Image size 250×250 · bone marrow smear.
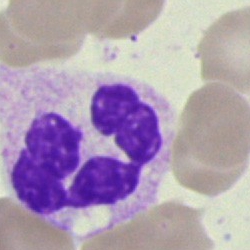

Cell at the center identified as a polymorphonuclear neutrophil.